Bone marrow aspirate smear · cell of interest centered in the field:
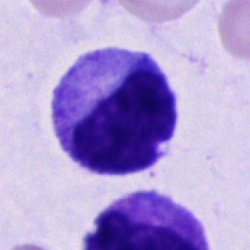

Classification — unidentifiable cell.